Bone marrow aspirate smear — 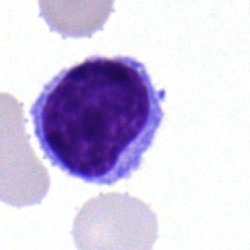

Morphological class — lymphocyte.